Bone marrow smear. Single-cell crop. 250 by 250 pixels.
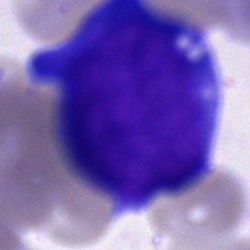Proerythroblast.